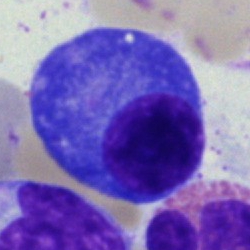

Morphological class: plasma cell.